Bone marrow smear: 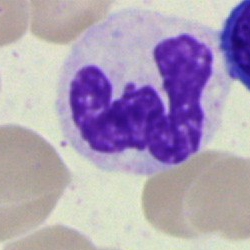
Morphological class: polymorphonuclear neutrophil.